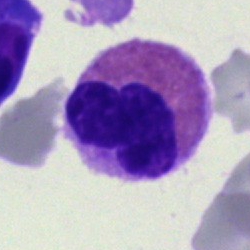

An eosinophilic granulocyte.